MGG-stained · bone marrow aspirate smear: 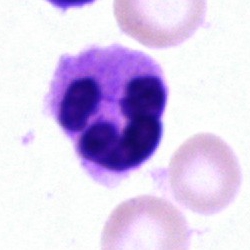Q: What is shown here?
A: Polymorphonuclear neutrophil.